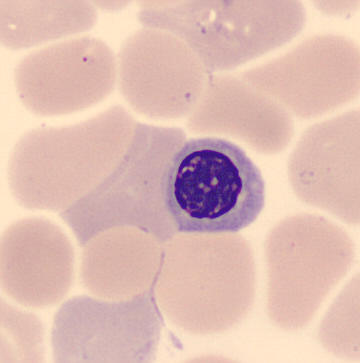
Showing an erythroblast.